Bone marrow smear
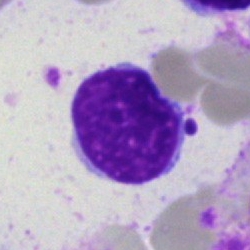Morphology — lymphocyte.